Peripheral blood film · field centered on one cell
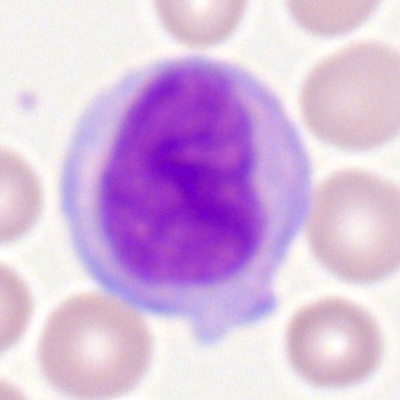

The classification is monocyte.